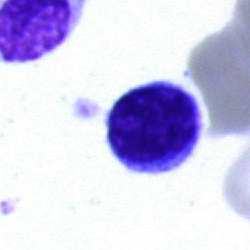

Q: Which cell type is shown here?
A: This is a lymphocyte.